Pappenheim-stained. Brightfield microscopy, 40× oil immersion. Bone marrow aspirate smear.
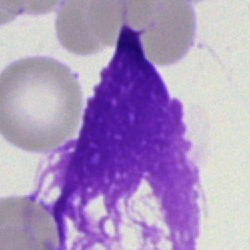 Specimen: bone marrow aspirate smear.
Classification: artefact.